Romanowsky-stained; peripheral blood smear.
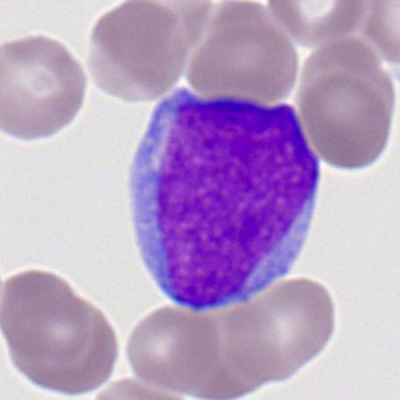
The cell shown is a myeloid blast.